Bone marrow aspirate smear — 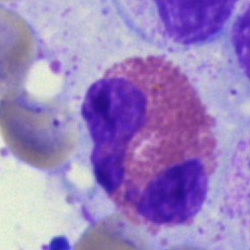This is an eosinophil.